Brightfield, 40× oil-immersion objective. Bone marrow smear: 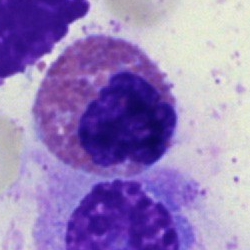

Classification — eosinophil.